Bone marrow aspirate smear: 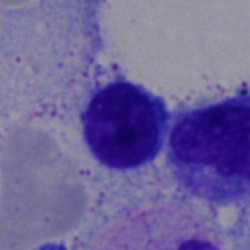Lymphocyte.